Single-cell crop. Bone marrow smear
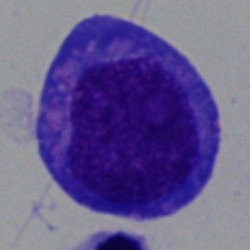 Morphology → blast.